Brightfield, 40× oil-immersion objective. Bone marrow smear.
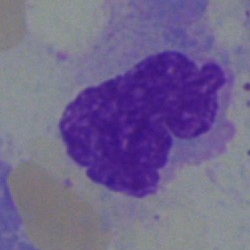

Cell — artefact.